Bone marrow aspirate smear: 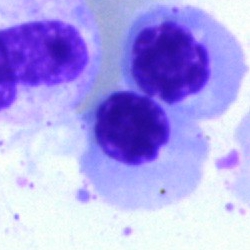
Cell — normoblast.